Peripheral blood film.
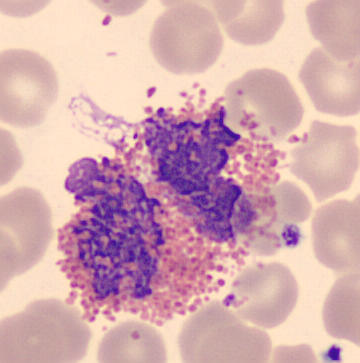 Identified as an eosinophilic granulocyte.